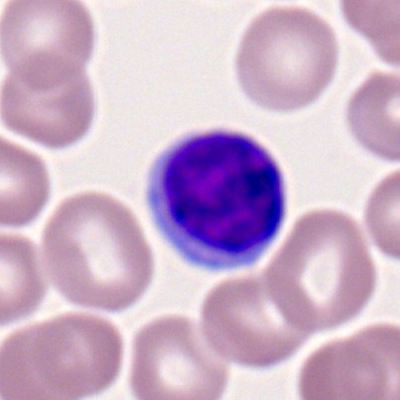

Q: What is shown here?
A: A lymphocyte.